Pappenheim-stained; bone marrow aspirate smear; 250 by 250 pixels: 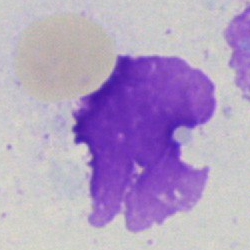 Q: What is shown here?
A: It is an artefact.